Pappenheim-stained. Bone marrow smear. Brightfield microscopy, 40× oil immersion — 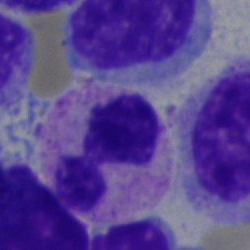

Classification — neutrophil (segmented).